Bone marrow smear; May-Grünwald-Giemsa/Pappenheim stain.
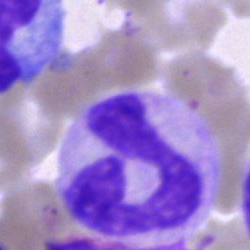
{"cell_type": "band neutrophil", "lineage": "myeloid"}